250×250 · bone marrow aspirate smear: 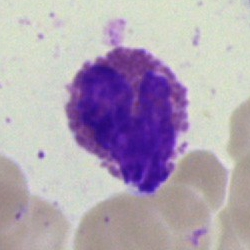Morphology consistent with an eosinophil.